Bone marrow aspirate smear — 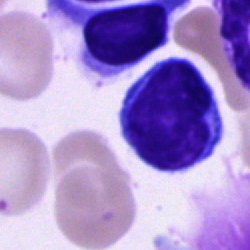
Lymphocyte.